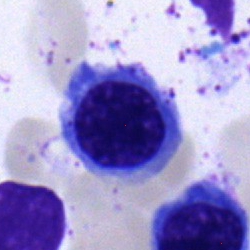 The cell type is nucleated red cell.